Bone marrow aspirate smear.
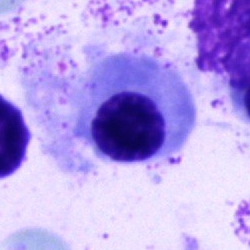 Cell type = nucleated red blood cell.